Bone marrow smear: 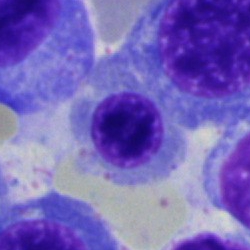
The cell shown is an erythroblast.